Bone marrow aspirate smear: 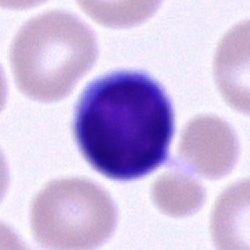 Morphology consistent with a lymphocyte.